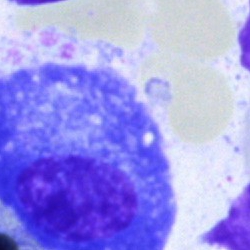

Q: What type of cell is this?
A: Plasma cell.